250×250; bone marrow smear:
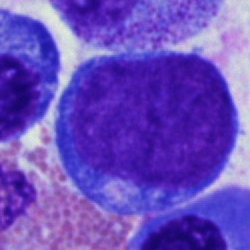

Impression — pronormoblast.